Single-cell crop; bone marrow aspirate smear
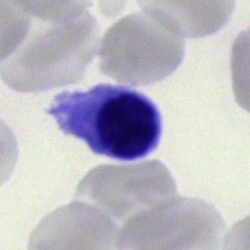
Q: What cell is this?
A: It is a lymphocyte.